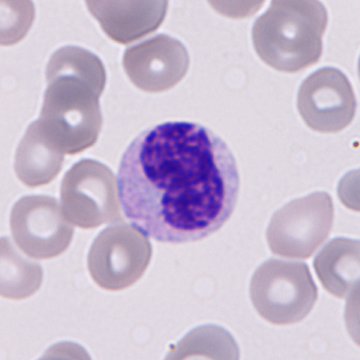A granulocyte precursor on a peripheral blood smear.